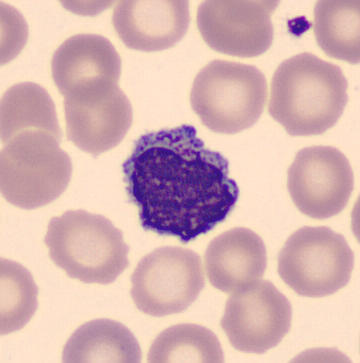

Preparation: May-Grünwald-Giemsa-stained; 360×363 px; peripheral blood smear.

Q: What type of cell is this?
A: Lymphocyte.